Bone marrow aspirate smear: 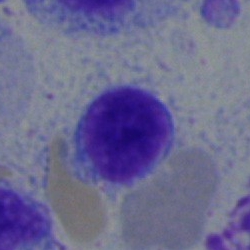
Impression → lymphocyte.